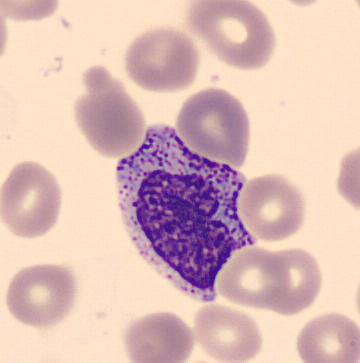 Morphology — metamyelocyte.